Bone marrow aspirate smear; brightfield microscopy, 40× oil immersion; 250×250: 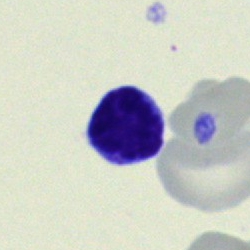

Morphological class: lymphocyte.